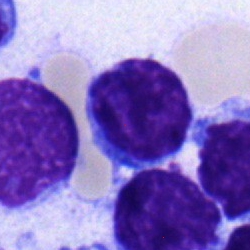
The morphological class is lymphocyte.